Bone marrow aspirate smear:
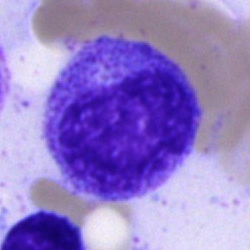
Cell type: progranulocyte.